250 by 250 pixels; bone marrow smear; May-Grünwald-Giemsa/Pappenheim stain
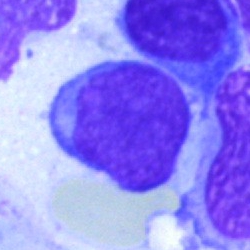A blast cell.